Field centered on one cell; bone marrow smear: 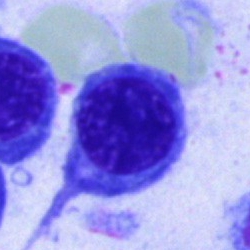Impression → nucleated red blood cell.